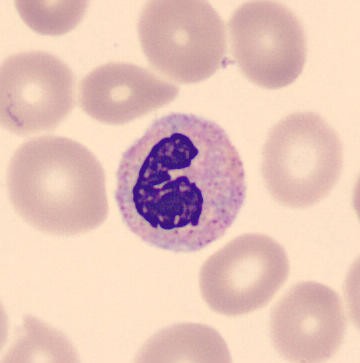

{"cell_type": "band neutrophil", "lineage": "myeloid"}

Acquisition: Peripheral blood film.